Bone marrow smear
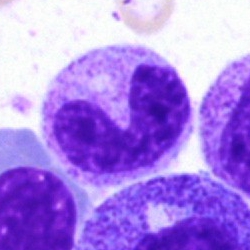
This is a neutrophil (band).